Bone marrow aspirate smear · 250×250 px:
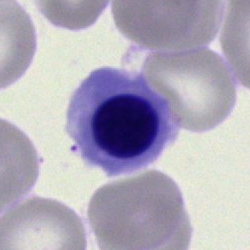Q: Which cell type is shown here?
A: Erythroblast.